Bone marrow aspirate smear. 250×250:
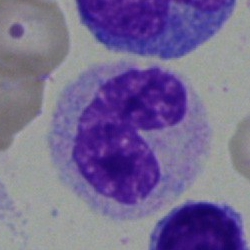 Morphology → neutrophil (band).